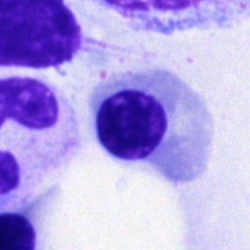

Specimen: bone marrow smear.
Classification: nucleated red cell.